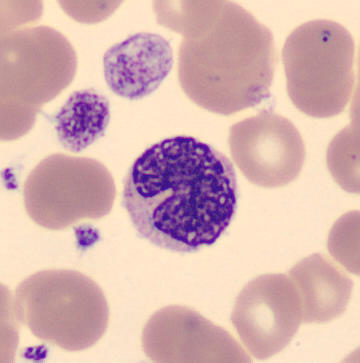
Metamyelocyte. Image: Image size 360×363; imaged on a CellaVision DM96 analyser; peripheral blood smear.